Bone marrow aspirate smear
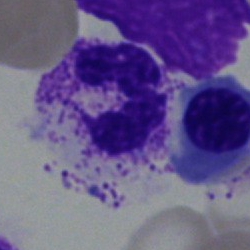Specimen: bone marrow smear.
Morphological class: segmented neutrophil.
Lineage: myeloid.